Image size 400×400; peripheral blood film:
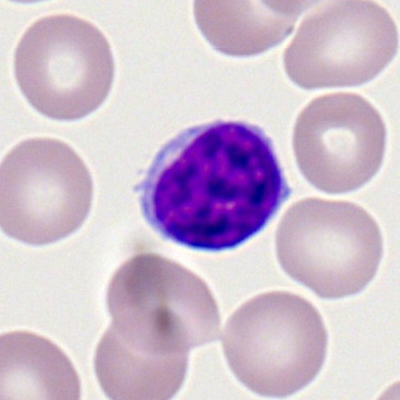
Q: Which cell type is shown here?
A: Typical lymphocyte.